Bone marrow aspirate smear — 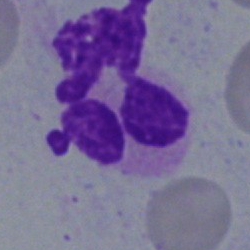
Morphology consistent with a polymorphonuclear neutrophil.